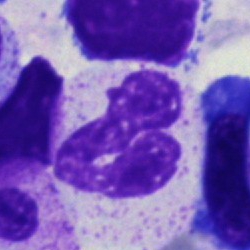
Morphology consistent with a polymorphonuclear neutrophil.